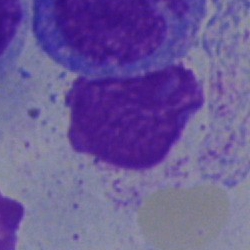

Cell = artefact.